Bone marrow smear — 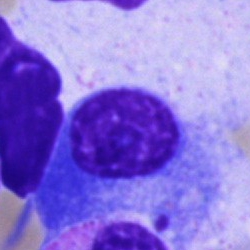Specimen: bone marrow smear.
Classification: plasma cell.
Lineage: lymphoid.